Pappenheim-stained. Bone marrow smear. Cell of interest centered in the field
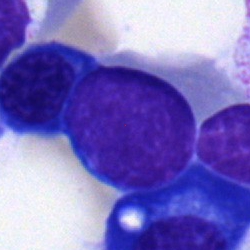 The classification is lymphocyte.